Bone marrow aspirate smear · 40× objective, oil immersion · MGG-stained
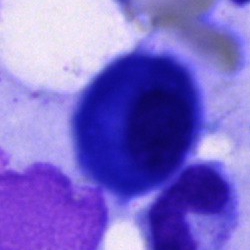

Specimen: bone marrow aspirate smear.
Morphological class: plasmacyte.
Lineage: lymphoid.